Bone marrow smear. 250×250.
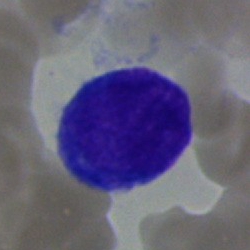

Morphology consistent with a blast.